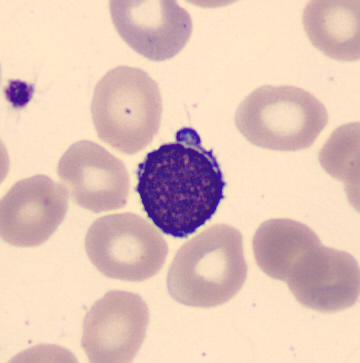

The morphological class is lymphocyte.